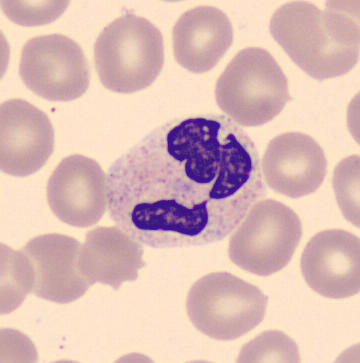This is a neutrophil (segmented).